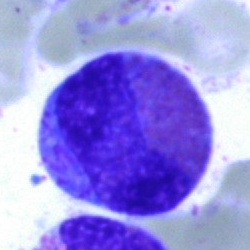 Bone marrow smear showing an eosinophilic granulocyte.